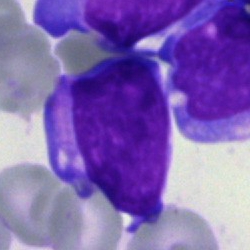
Single-cell crop from a bone marrow smear: blast.